Field centered on one cell. Bone marrow aspirate smear. 250×250
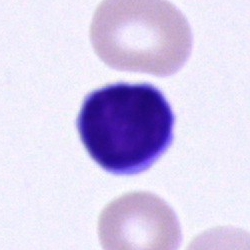This is a lymphocyte.